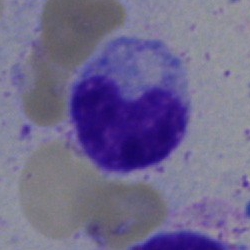

Cell at the center identified as a metamyelocyte.